Bone marrow smear.
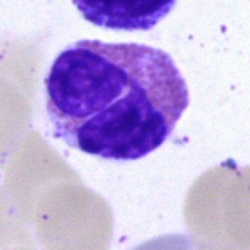

Cell type: eosinophil.